Peripheral blood smear · single-cell crop · 360×363
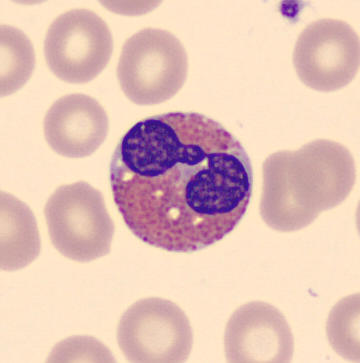 Specimen: peripheral blood film.
Cell: eosinophil.
Lineage: myeloid.